May-Grünwald-Giemsa/Pappenheim stain. Bone marrow smear: 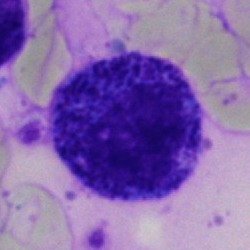Specimen: bone marrow aspirate smear.
Classification: progranulocyte.
Lineage: myeloid.